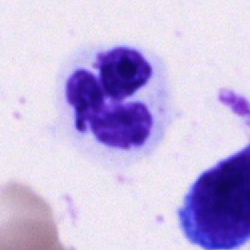

Classification = segmented neutrophil.